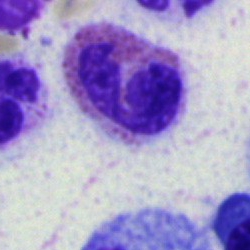An eosinophil.